Bone marrow smear — 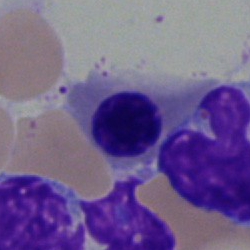
Q: Identify the cell.
A: An erythroblast.